Peripheral blood film — 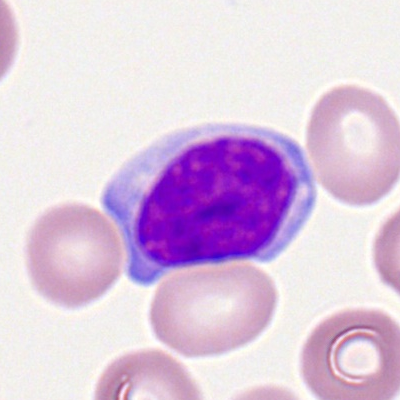

Impression → typical lymphocyte.